Bone marrow aspirate smear:
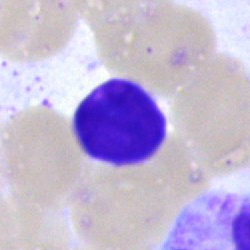Q: Which cell type is shown here?
A: A lymphocyte.